MGG-stained; bone marrow aspirate smear — 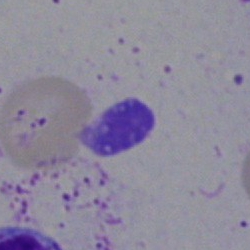

Cell — artefact.